Bone marrow smear: 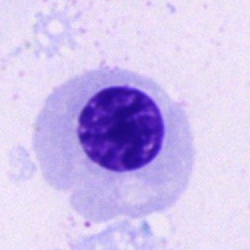
Cell = nucleated red blood cell.